May-Grünwald-Giemsa stain; bone marrow smear:
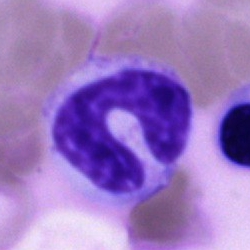 Morphology consistent with a stab cell.